Bone marrow aspirate smear · brightfield microscopy, 40× oil immersion.
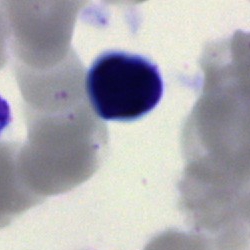 Specimen: bone marrow smear.
Morphological class: lymphocyte.